Bone marrow aspirate smear:
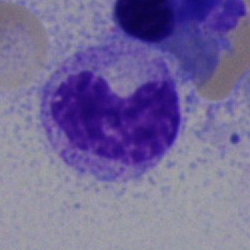 Morphology consistent with a band neutrophil.